40× objective, oil immersion. Bone marrow smear
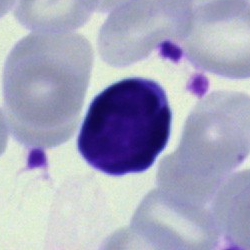Showing a lymphocyte.